Peripheral blood film — 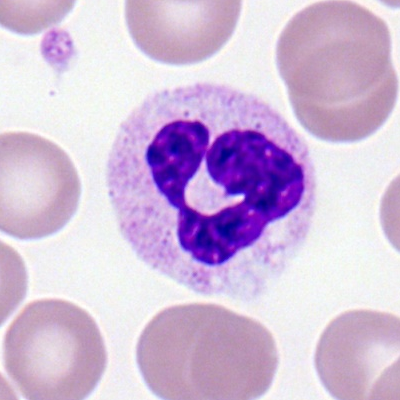
Cell type = polymorphonuclear neutrophil.